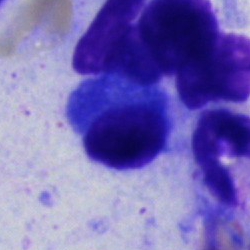 Morphology consistent with a plasmacyte.